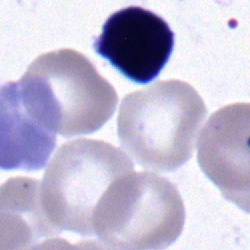 A lymphocyte on a bone marrow smear.